Bone marrow aspirate smear:
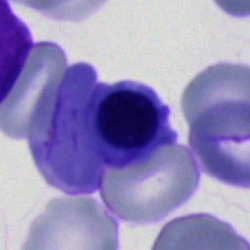 {"cell_type": "normoblast", "lineage": "erythroid"}